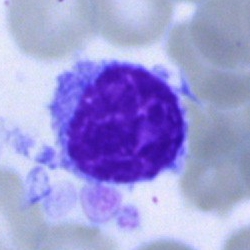
Bone marrow aspirate smear, cell at the center — hairy cell.